250 by 250 pixels; bone marrow smear; single-cell crop.
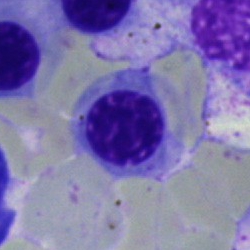 {"cell_type": "nucleated red blood cell"}